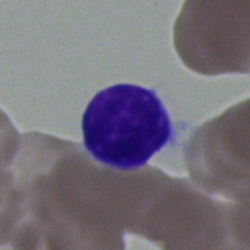
Cell type: lymphocyte.